Bone marrow smear — 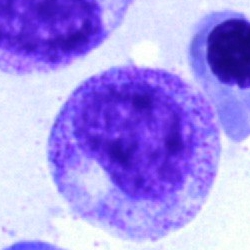 Q: What is shown here?
A: It is a metamyelocyte.